Bone marrow smear
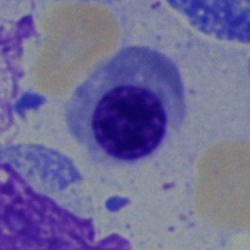This is an erythroblast.